Bone marrow smear: 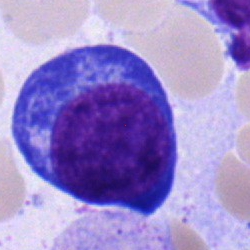 A normoblast.